250×250 px; bone marrow smear — 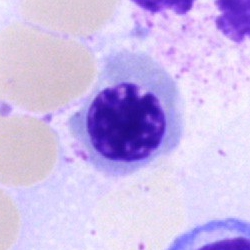
Specimen: bone marrow smear.
Cell type: nucleated red cell.